Bone marrow aspirate smear · field centered on one cell:
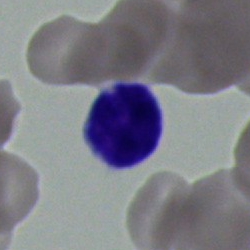 Lymphocyte.